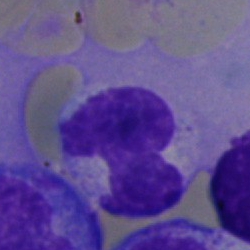Cell at the center identified as an artefact.